Peripheral blood film · MGG-stained · single-cell crop — 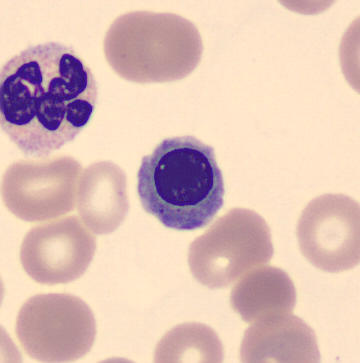
{"cell_type": "erythroblast", "lineage": "erythroid"}